Bone marrow smear — 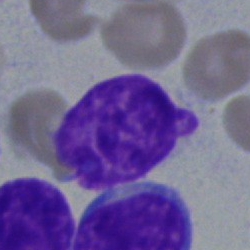
Morphological class — lymphocyte.